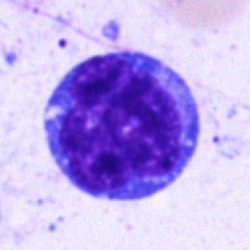 {"cell_type": "blast"}